Bone marrow smear:
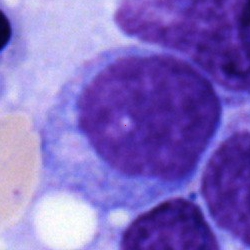

Classification — lymphocyte.